Peripheral blood film. Single-cell crop.
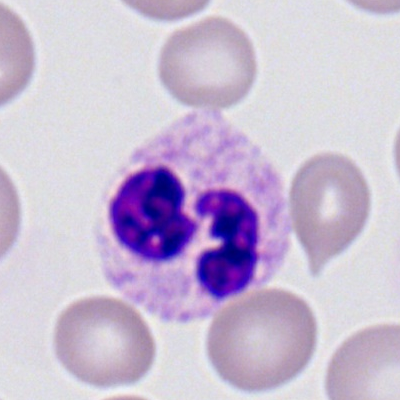 Morphology consistent with a polymorphonuclear neutrophil.